May-Grünwald-Giemsa/Pappenheim stain. Bone marrow smear.
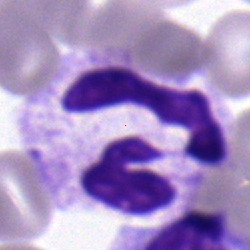

The cell is segmented neutrophil.